Peripheral blood smear: 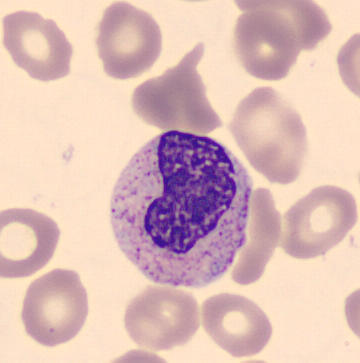Q: Identify the cell.
A: It is a metamyelocyte.